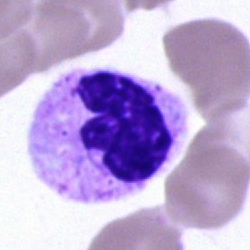Cell at the center identified as a polymorphonuclear neutrophil.